Brightfield, 40× oil-immersion objective; bone marrow smear; cell of interest centered in the field.
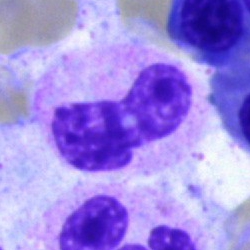

The cell is band-form neutrophil.